Bone marrow smear:
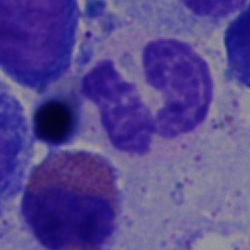The cell shown is a neutrophil (segmented).